Peripheral blood film: 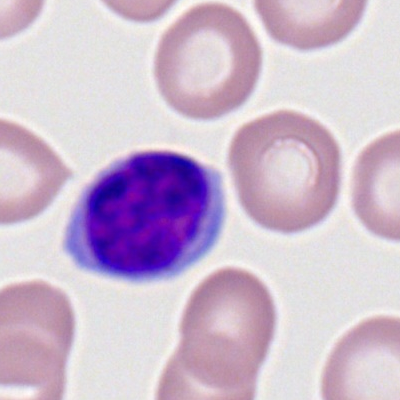Q: What type of cell is this?
A: A typical lymphocyte.